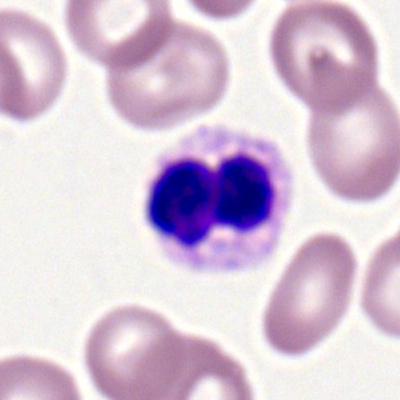Morphology → segmented neutrophil.